Bone marrow aspirate smear; Pappenheim-stained — 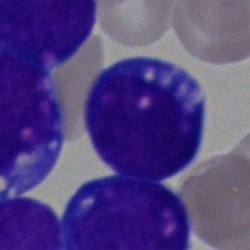Morphology — blast.